MGG-stained. 40× objective, oil immersion. Bone marrow aspirate smear: 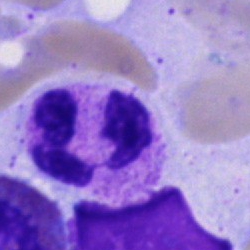Q: What cell is this?
A: Neutrophil (segmented).